Peripheral blood film.
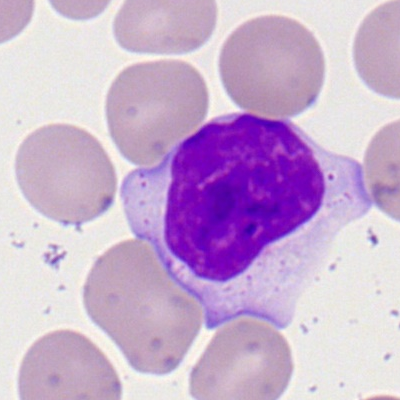

Specimen: peripheral blood smear.
Classification: typical lymphocyte.
Lineage: lymphoid.